Peripheral blood film · cropped around one cell · 400×400 — 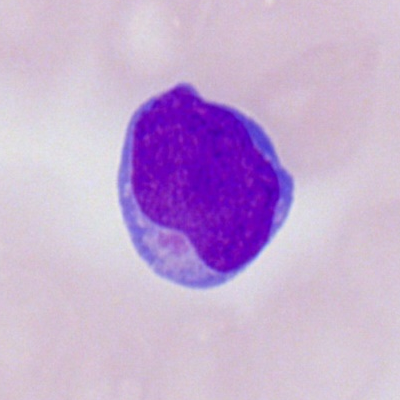

Cell type: myeloblast.